250 by 250 pixels; bone marrow smear.
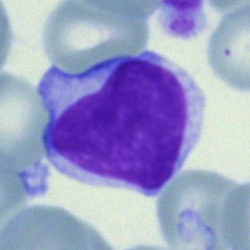

Specimen: bone marrow aspirate smear.
Cell type: lymphocyte.
Lineage: lymphoid.